Bone marrow smear; Pappenheim-stained:
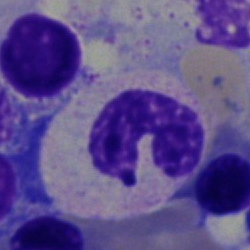 Cell type = band-form neutrophil.